Bone marrow aspirate smear.
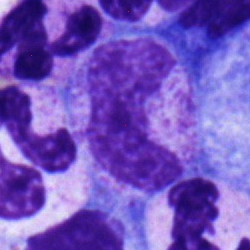 This is a stab cell.